Bone marrow aspirate smear — 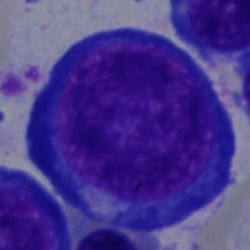

Impression — pronormoblast.